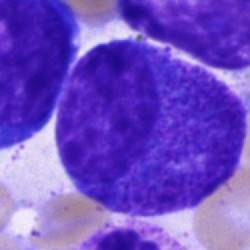Q: What cell is this?
A: This is a progranulocyte.